Bone marrow aspirate smear:
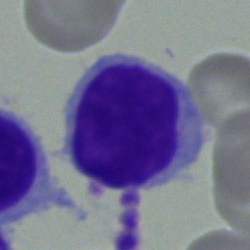

Impression → lymphocyte.